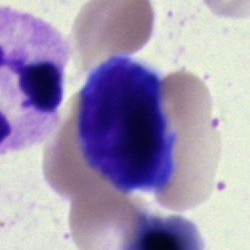 Q: What is shown here?
A: An artifact.